Bone marrow aspirate smear — 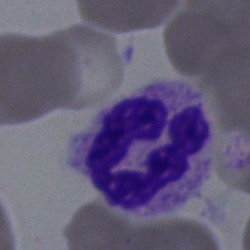 Specimen: bone marrow smear.
Cell: segmented neutrophil.